Cropped around one cell; May-Grünwald-Giemsa/Pappenheim stain; bone marrow smear:
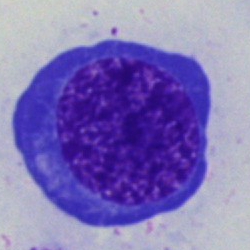 Specimen: bone marrow aspirate smear.
Classification: nucleated red cell.
Lineage: erythroid.